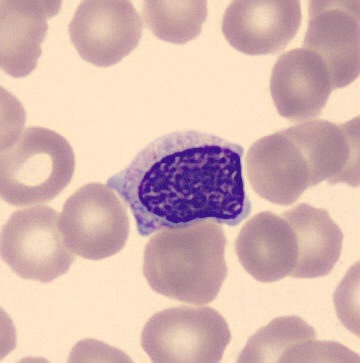 Morphology consistent with a metamyelocyte.